Cropped around one cell; peripheral blood smear; 100× objective, oil immersion.
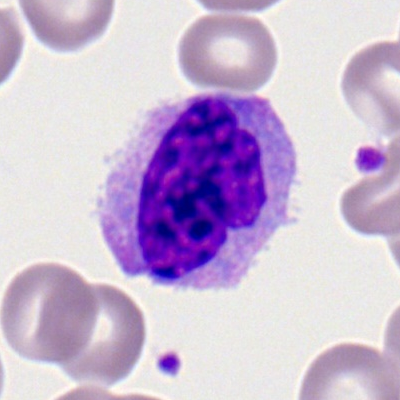Morphological class — monocyte.